MGG-stained; bone marrow aspirate smear; 250 by 250 pixels
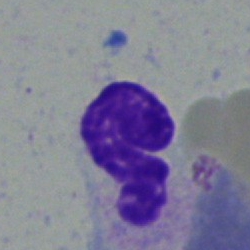Showing a band-form neutrophil.